Bone marrow smear:
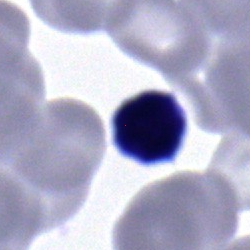
Specimen: bone marrow aspirate smear.
Classification: lymphocyte.